Bone marrow aspirate smear: 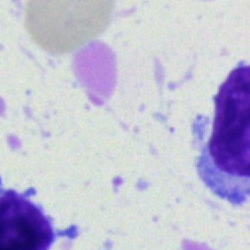
Specimen: bone marrow aspirate smear.
Cell type: artifact.